Bone marrow aspirate smear; 250 by 250 pixels — 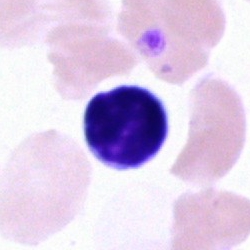
Cell type — lymphocyte.